Peripheral blood film · 400 by 400 pixels · cell of interest centered in the field
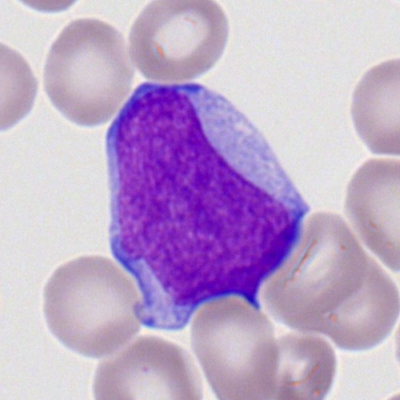The cell shown is a myeloid blast.